May-Grünwald-Giemsa/Pappenheim stain. Bone marrow smear. 40× objective, oil immersion:
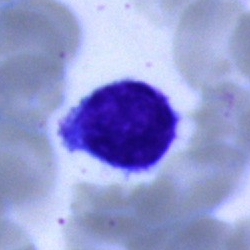Cell at the center identified as a lymphocyte.